Bone marrow aspirate smear:
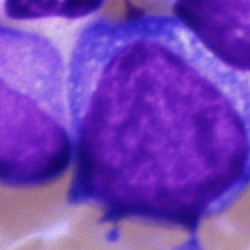 Morphological class — blast cell.